Bone marrow aspirate smear — 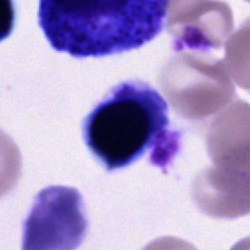

This is an unidentifiable cell.